40× oil immersion. Bone marrow smear
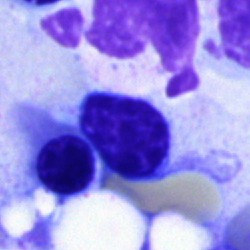 Morphology → lymphocyte.